Bone marrow smear.
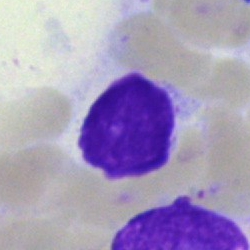 Cell type = artifact.